Brightfield microscopy, 40× oil immersion · bone marrow aspirate smear
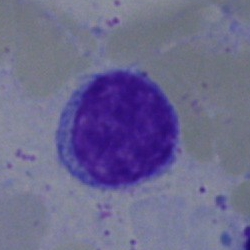
Specimen: bone marrow smear.
Morphological class: lymphocyte.